Bone marrow smear — 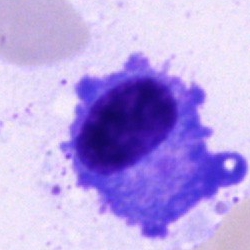Cell type = plasma cell.